100× objective, oil immersion; peripheral blood film; Romanowsky stain: 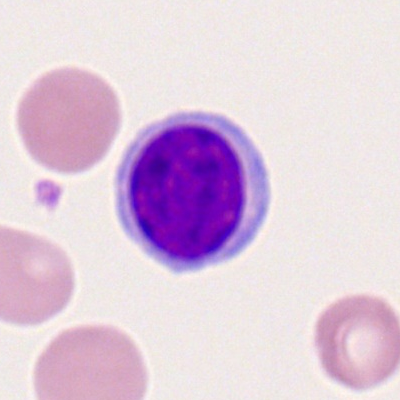Impression — lymphocyte.